40× objective, oil immersion; bone marrow smear
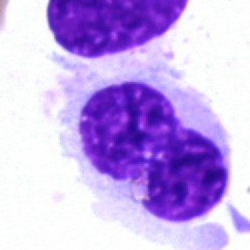 Q: Which cell type is shown here?
A: A hairy cell.